Bone marrow smear:
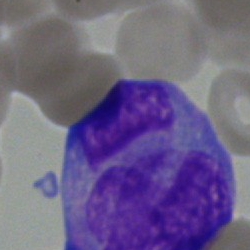
Showing a blast cell.